Peripheral blood film. Romanowsky-stained:
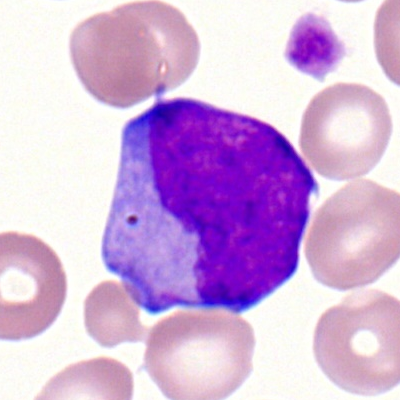

A myeloblast.